Peripheral blood film; Romanowsky-type stain: 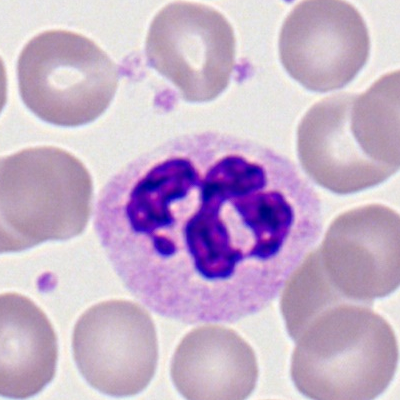Impression — neutrophil (segmented).